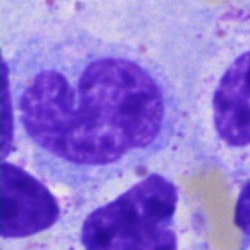 Cell type — monocyte.